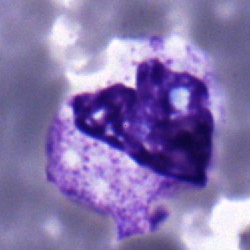

Morphology → polymorphonuclear neutrophil.